Pappenheim-stained; bone marrow smear: 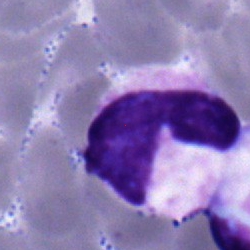
Morphology → stab cell.